May-Grünwald-Giemsa/Pappenheim stain. Bone marrow aspirate smear.
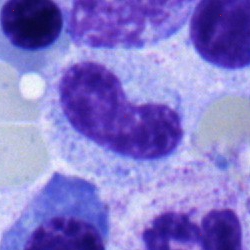 Cell: metamyelocyte.